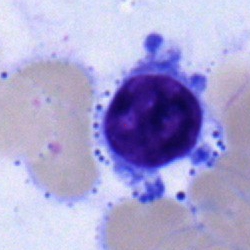The cell shown is a lymphocyte.